250×250; bone marrow smear
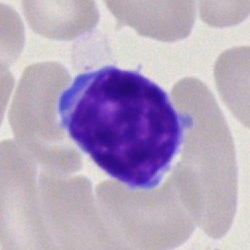 Cell: lymphocyte.